Bone marrow aspirate smear — 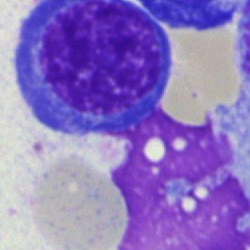Q: What is the morphological classification of this cell?
A: A normoblast.